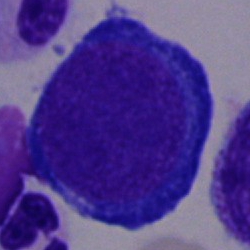 Classification = pronormoblast.